May-Grünwald-Giemsa/Pappenheim stain; image size 250×250; bone marrow smear — 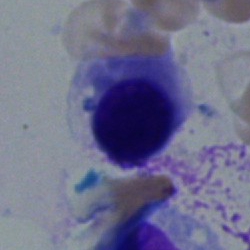
Q: What is shown here?
A: Normoblast.